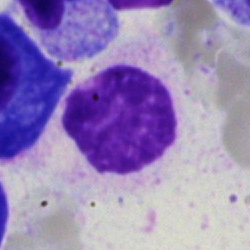

Q: What is shown here?
A: It is an artifact.